Bone marrow aspirate smear: 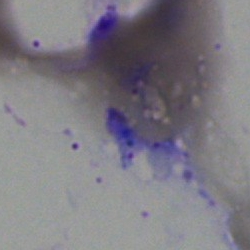 This is an artifact.